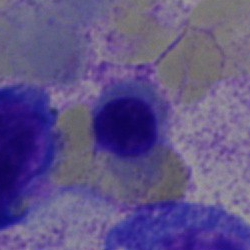 Morphological class: normoblast.